Bone marrow aspirate smear:
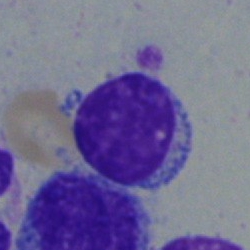 The cell is lymphocyte.